Bone marrow smear:
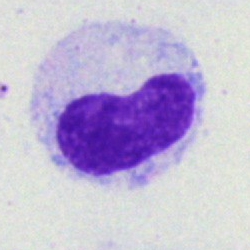 Cell type: band-form neutrophil.